Bone marrow smear — 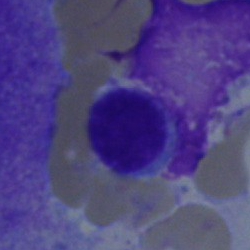Specimen: bone marrow aspirate smear.
Morphological class: lymphocyte.
Lineage: lymphoid.